Peripheral blood smear · 360×363 px:
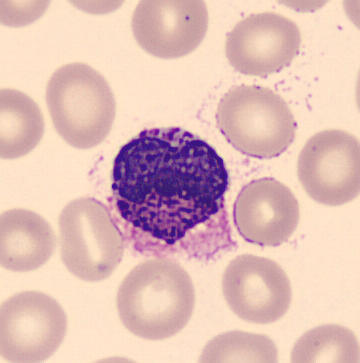 Q: What type of cell is this?
A: It is a basophilic granulocyte.